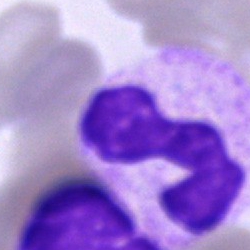
Cell type = stab cell.